Pappenheim-stained. Bone marrow smear.
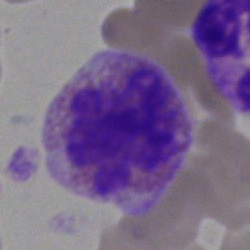Q: What is the morphological classification of this cell?
A: This is an unidentifiable cell.